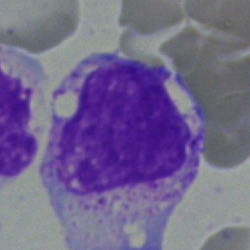 Single-cell crop from a bone marrow smear: myelocyte.